Bone marrow smear:
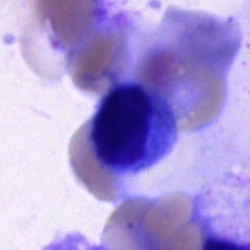

Impression — artefact.